Bone marrow smear. Brightfield microscopy, 40× oil immersion
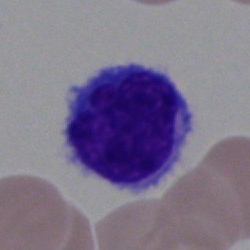 Morphology → lymphocyte.